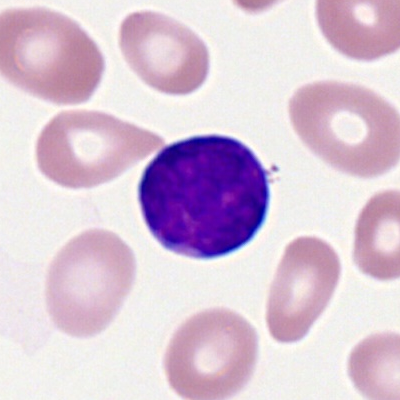 Morphological class = myeloid blast.